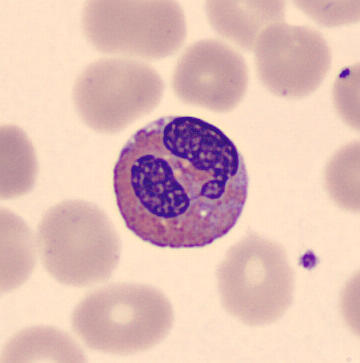Acquisition: Peripheral blood smear. Q: Identify the cell.
A: This is an eosinophilic granulocyte.